Cropped around one cell; bone marrow aspirate smear: 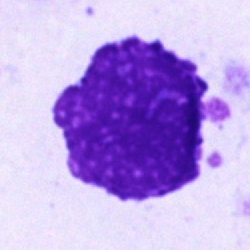 Q: What is shown here?
A: It is an artifact.